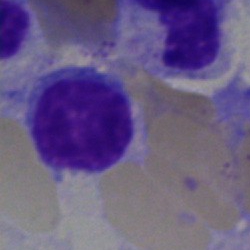

Morphology consistent with a lymphocyte.